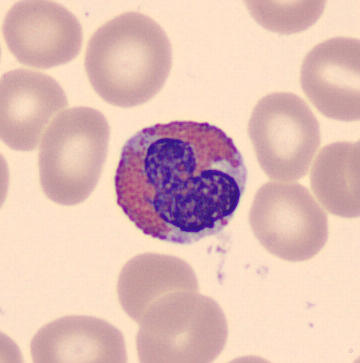Cell type: eosinophil. Image: Peripheral blood film. MGG stain.